Bone marrow aspirate smear. Image size 250×250.
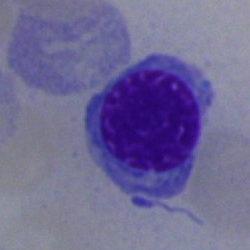
Nucleated red cell.